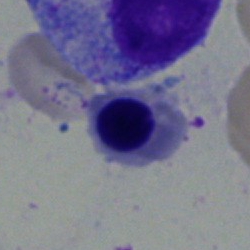 Morphology — nucleated red cell.